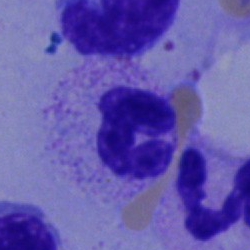Q: What is shown here?
A: A neutrophil (segmented).